250×250 px · bone marrow smear · brightfield microscopy, 40× oil immersion.
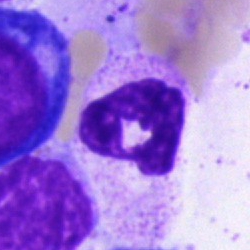

Specimen: bone marrow smear.
Cell type: polymorphonuclear neutrophil.
Lineage: myeloid.